Bone marrow smear: 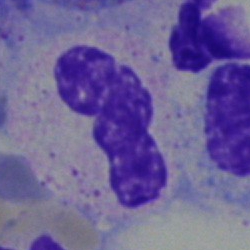
Q: What is the morphological classification of this cell?
A: Neutrophil (band).